Bone marrow smear.
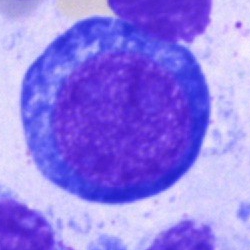
Morphology consistent with a pronormoblast.